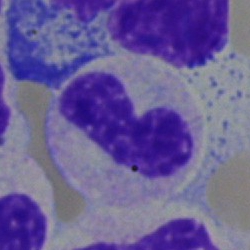 Bone marrow smear showing a stab cell.